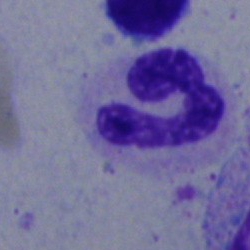The cell is neutrophil (segmented).